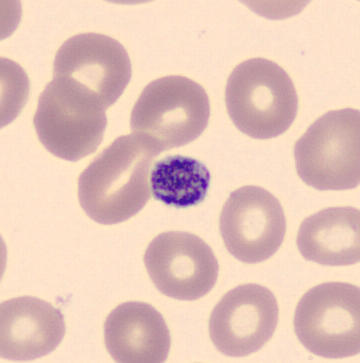
Preparation: CellaVision DM96. Peripheral blood smear.
Q: What is this?
A: It is a platelet (thrombocyte).